Bone marrow aspirate smear: 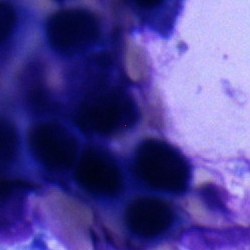

Morphological class: nucleated red cell.